Bone marrow aspirate smear · brightfield microscopy, 40× oil immersion
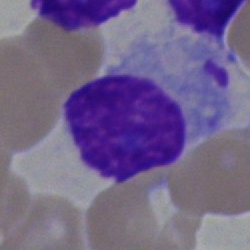Cell: plasmacyte.